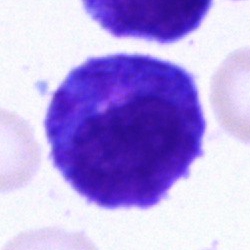 Q: Which cell type is shown here?
A: A promyelocyte.